Bone marrow smear; 40× objective, oil immersion:
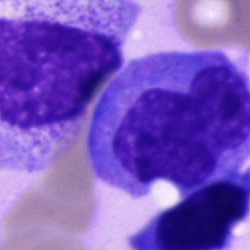Morphology consistent with a monocyte.